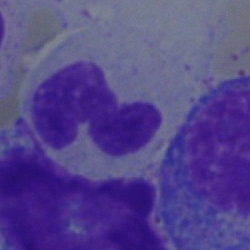

Showing a band-form neutrophil.